Bone marrow aspirate smear. 250 by 250 pixels — 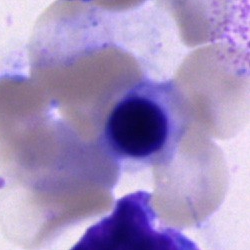

Q: What is the morphological classification of this cell?
A: It is a nucleated red blood cell.